Bone marrow smear · 40× objective, oil immersion · single-cell crop — 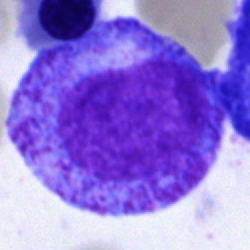
Showing a promyelocyte.